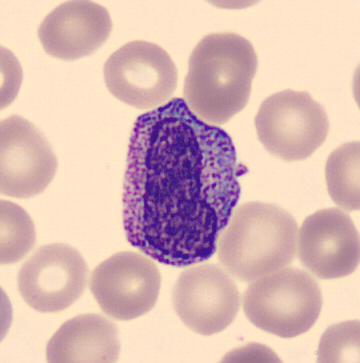 Myelocyte. Peripheral blood film.